Bone marrow aspirate smear. May-Grünwald-Giemsa/Pappenheim stain
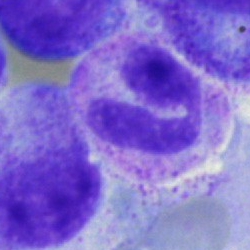 Specimen: bone marrow smear.
Cell type: neutrophil (segmented).
Lineage: myeloid.